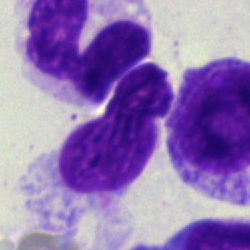

Cell: artifact.